Bone marrow aspirate smear · 40× oil immersion.
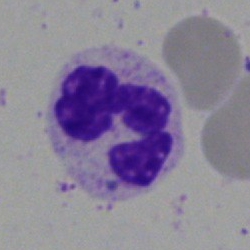
Q: Which cell type is shown here?
A: This is a neutrophil (segmented).